Peripheral blood film.
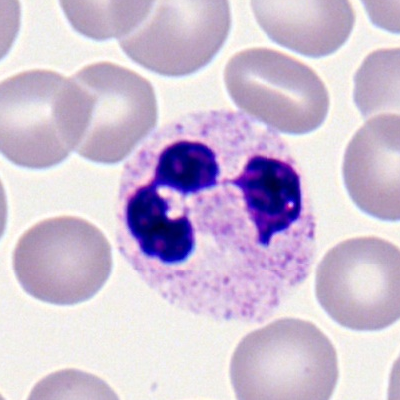{"cell_type": "polymorphonuclear neutrophil", "lineage": "myeloid"}